Bone marrow aspirate smear: 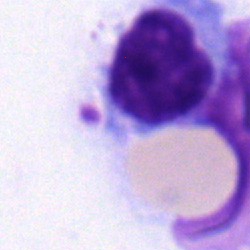 Showing a lymphocyte.